Bone marrow aspirate smear: 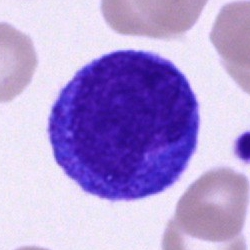
The classification is unidentifiable cell.